Bone marrow aspirate smear:
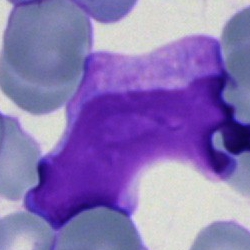

Morphology — blast.